Brightfield, 40× oil-immersion objective · 250 by 250 pixels · bone marrow aspirate smear: 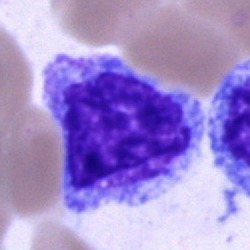

Cell at the center identified as a blast.